M8 digital microscope (Precipoint), 100× oil immersion. Peripheral blood film:
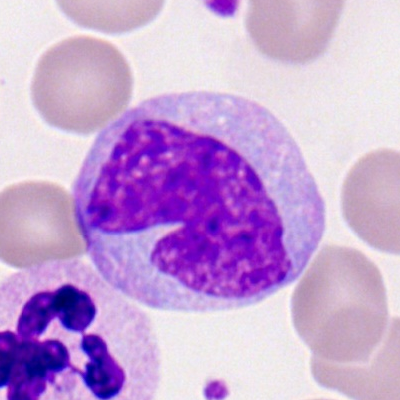 Impression → monocyte.